Bone marrow smear · 250×250 · May-Grünwald-Giemsa stain:
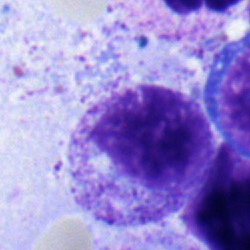
Morphology consistent with a myelocyte.